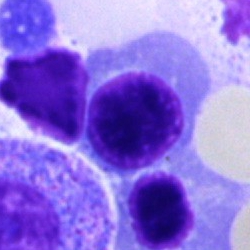 This is a nucleated red cell.